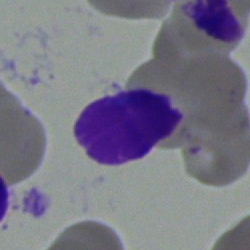Q: What is shown here?
A: Artefact.